40× oil immersion; bone marrow aspirate smear:
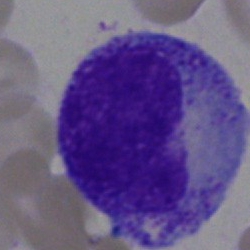

Showing a promyelocyte.